Bone marrow smear:
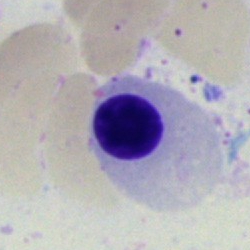
Q: Identify the cell.
A: Erythroblast.